Bone marrow smear; 250×250 px: 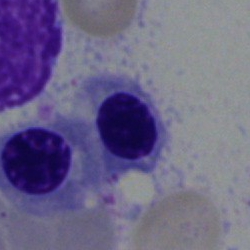

Q: What is shown here?
A: Nucleated red blood cell.